Bone marrow aspirate smear. 40× oil immersion
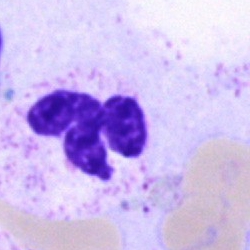 Specimen: bone marrow smear.
Cell type: segmented neutrophil.